Bone marrow smear · brightfield, 40× oil-immersion objective — 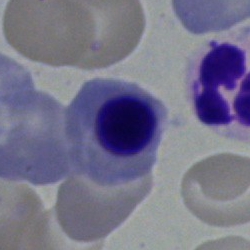
A nucleated red cell.